Cropped around one cell · May-Grünwald-Giemsa stain · bone marrow aspirate smear — 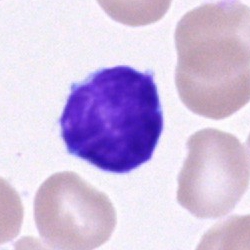
Q: What type of cell is this?
A: Lymphocyte.